Bone marrow smear · 250×250.
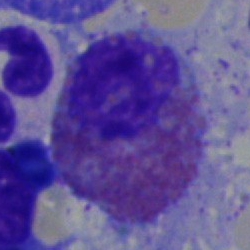

The cell shown is an eosinophil.